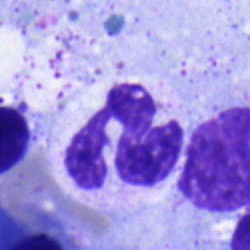

This is a segmented neutrophil.